Peripheral blood film. Field centered on one cell:
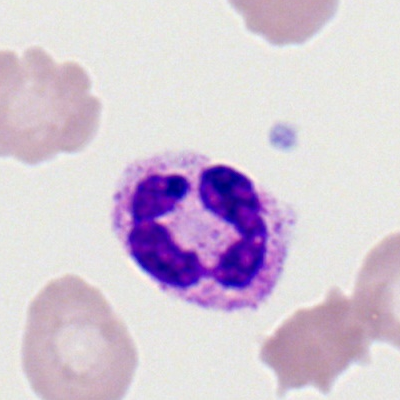

Cell type — segmented neutrophil.